Bone marrow aspirate smear
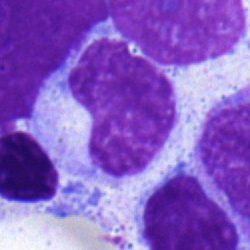

Impression — metamyelocyte.